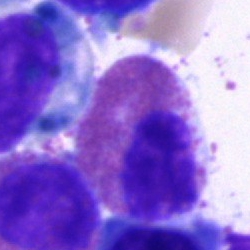 Cell at the center identified as an eosinophil.